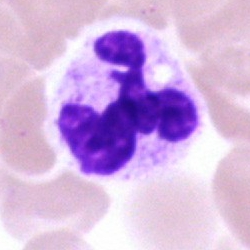 Cell at the center identified as a polymorphonuclear neutrophil.